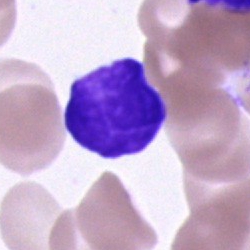
Q: What type of cell is this?
A: This is a lymphocyte.